Bone marrow smear. 250×250 — 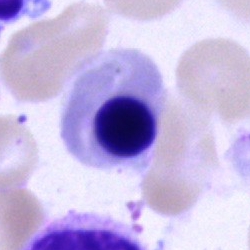
Cell type — nucleated red cell.